Bone marrow aspirate smear · 250×250 px — 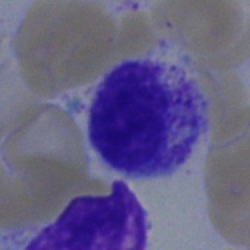

Showing a myelocyte.